Bone marrow smear.
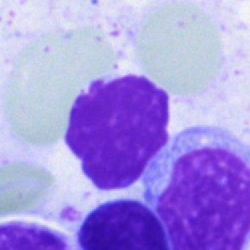Showing an artifact.